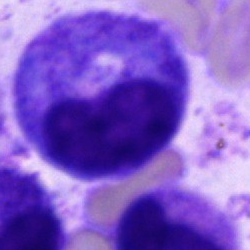The morphological class is promyelocyte.